Peripheral blood smear.
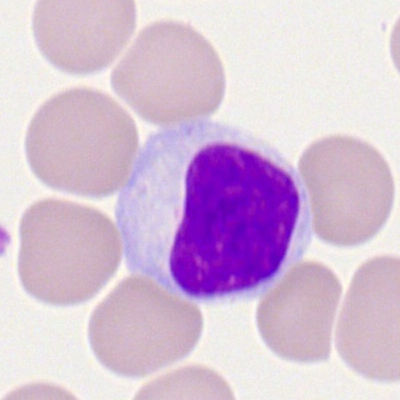
A lymphocyte.